Single-cell crop. Bone marrow aspirate smear. Image size 250×250:
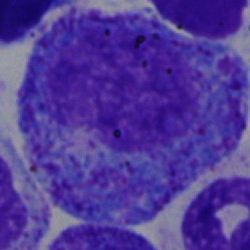
Morphology — promyelocyte.